Bone marrow aspirate smear.
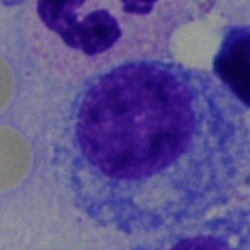 Morphological class: progranulocyte.